Cell of interest centered in the field; bone marrow smear; May-Grünwald-Giemsa stain — 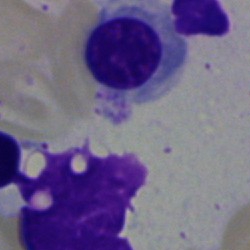
Showing a normoblast.